Bone marrow aspirate smear · image size 250×250:
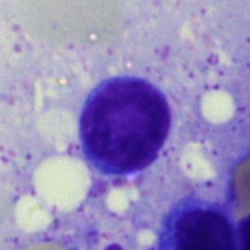The cell type is lymphocyte.